Brightfield microscopy, 40× oil immersion · cell of interest centered in the field · bone marrow aspirate smear:
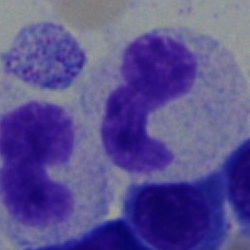

Cell = band neutrophil.